Bone marrow aspirate smear: 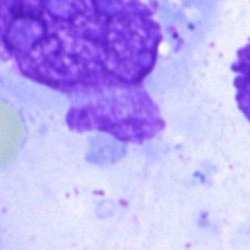 Cell at the center identified as an artefact.